Bone marrow smear: 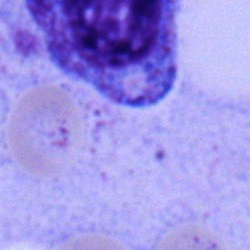Classification: promyelocyte.